Peripheral blood smear — 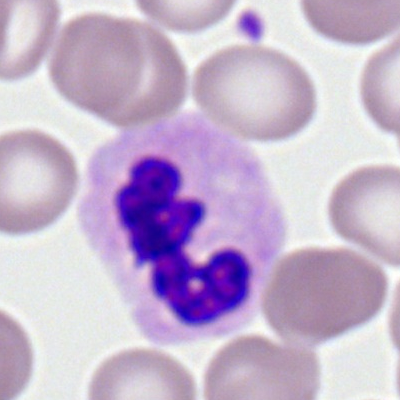Cell at the center identified as a segmented neutrophil.